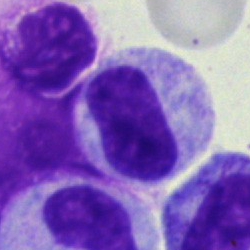
Specimen: bone marrow aspirate smear.
Cell type: band-form neutrophil.
Lineage: myeloid.